Bone marrow smear:
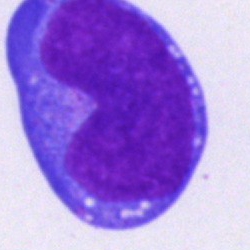

Q: Identify the cell.
A: A blast.